Single-cell crop; brightfield, 40× oil-immersion objective; bone marrow smear
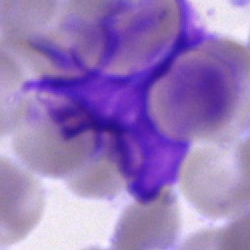

This is an artifact.